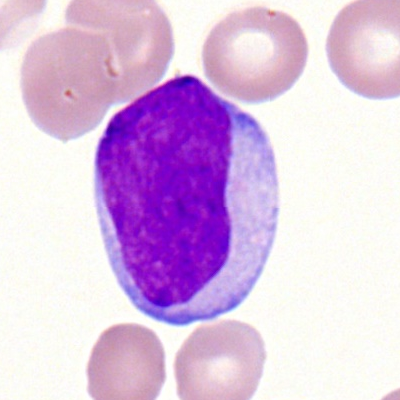

{"cell_type": "myeloblast", "lineage": "myeloid"}